Bone marrow aspirate smear
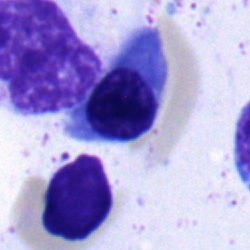

Q: What is the morphological classification of this cell?
A: Normoblast.